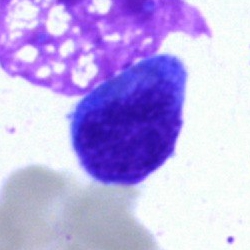

Cell at the center identified as a blast.